40× oil immersion · bone marrow aspirate smear · 250 by 250 pixels — 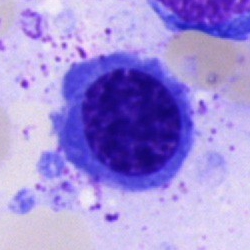

This is a blast.